Single-cell crop. Bone marrow smear. 40× objective, oil immersion
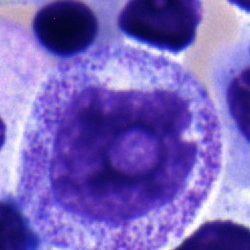
The cell shown is a myelocyte.